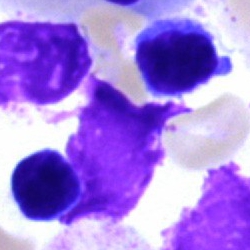Artefact.